Bone marrow aspirate smear:
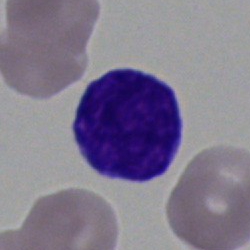

{"cell_type": "blast"}